Bone marrow aspirate smear:
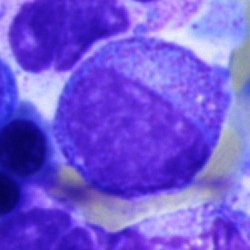

Cell type: myelocyte.